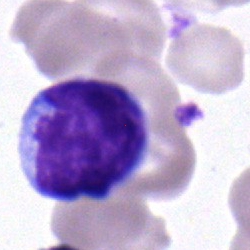 A lymphocyte on a bone marrow smear.